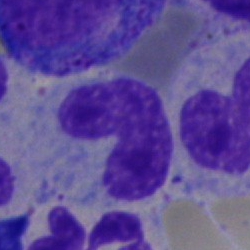Cell — stab cell.